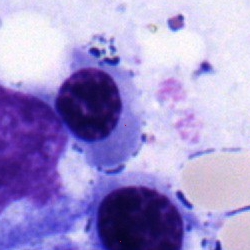
Q: What is the morphological classification of this cell?
A: This is an erythroblast.